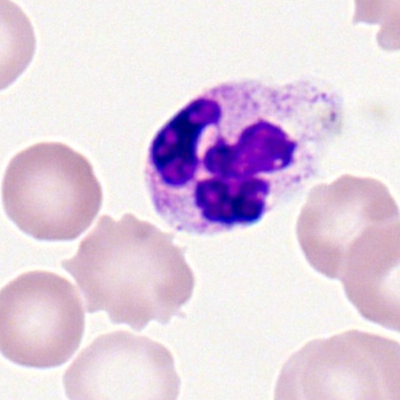
Segmented neutrophil.